Bone marrow smear:
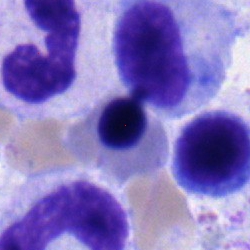

Specimen: bone marrow aspirate smear.
Cell type: nucleated red blood cell.
Lineage: erythroid.